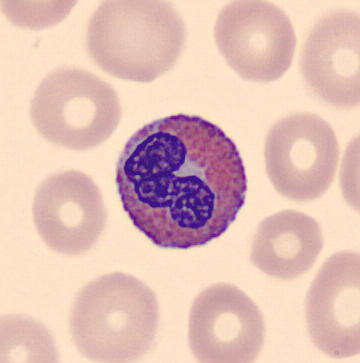Classification: eosinophil.